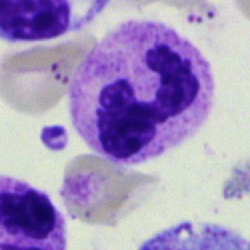{"cell_type": "polymorphonuclear neutrophil"}